Bone marrow smear. 40× objective, oil immersion — 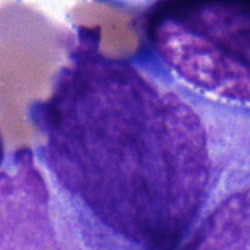
Morphological class = blast cell.